Bone marrow aspirate smear; cropped around one cell.
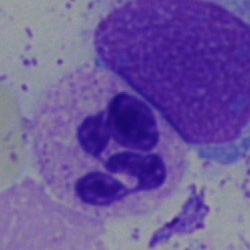Morphology — segmented neutrophil.